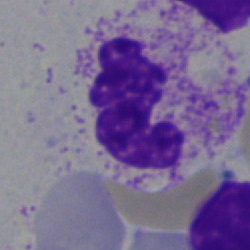

The cell type is polymorphonuclear neutrophil.